May-Grünwald-Giemsa-stained; peripheral blood film — 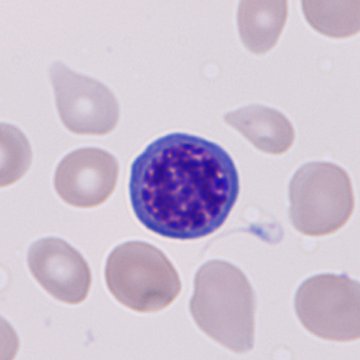The morphological class is nucleated red blood cell.